Cropped around one cell · bone marrow smear
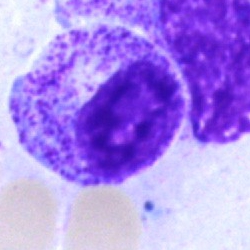

Specimen: bone marrow smear.
Cell type: myelocyte.
Lineage: myeloid.